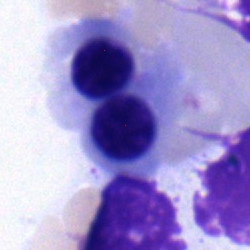

Q: What is the morphological classification of this cell?
A: Nucleated red blood cell.